Bone marrow aspirate smear: 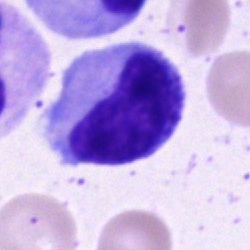 The cell shown is a metamyelocyte.